May-Grünwald-Giemsa stain. Bone marrow aspirate smear:
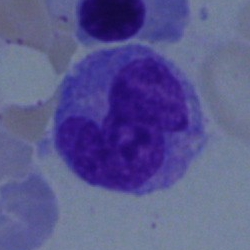

Impression — monocyte.